250×250 · bone marrow aspirate smear — 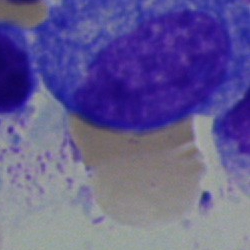Impression — promyelocyte.